Bone marrow smear · 250 by 250 pixels
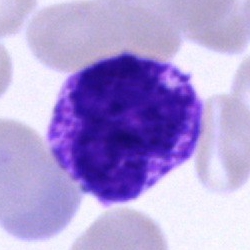

Basophil.